Bone marrow aspirate smear — 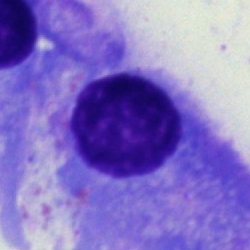
Morphological class — plasmacyte.